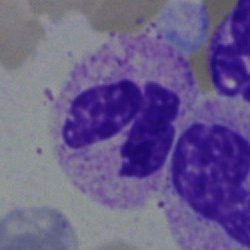
Neutrophil (segmented).